Bone marrow smear
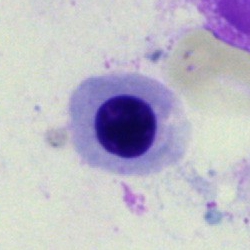 Classification — nucleated red blood cell.